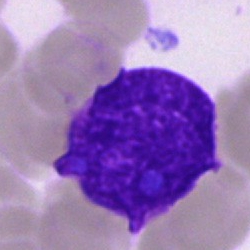 Artefact.